Pappenheim-stained; bone marrow aspirate smear:
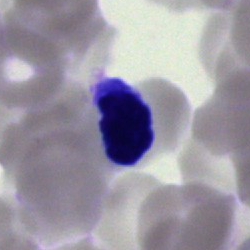{"cell_type": "lymphocyte"}